Bone marrow smear.
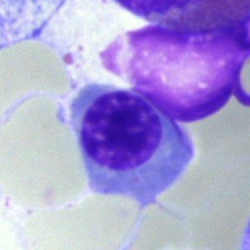
Specimen: bone marrow aspirate smear.
Morphological class: normoblast.